Bone marrow aspirate smear: 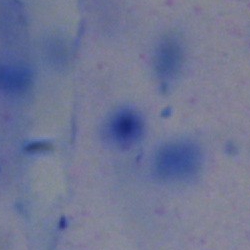Cell = artefact.